Cell of interest centered in the field · bone marrow smear.
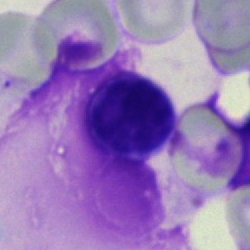
This is a lymphocyte.